Bone marrow aspirate smear.
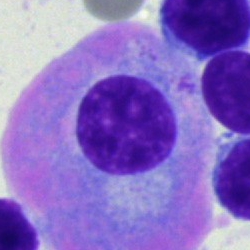Q: Identify the cell.
A: Plasma cell.